Bone marrow smear — 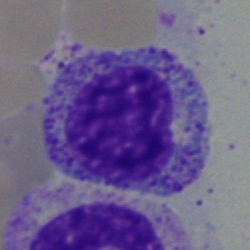 Cell type: myelocyte.